Bone marrow smear.
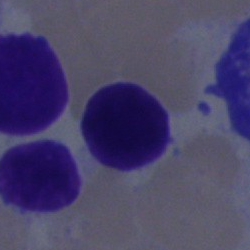 Showing a lymphocyte.